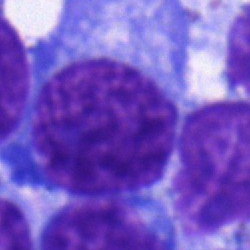

{"cell_type": "plasma cell", "lineage": "lymphoid"}